Bone marrow aspirate smear: 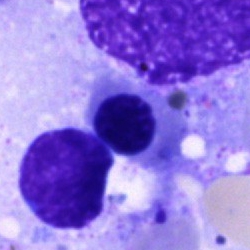
Specimen: bone marrow smear.
Cell: unidentifiable cell.